Bone marrow smear
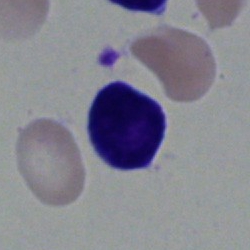Cell at the center identified as a lymphocyte.